Bone marrow aspirate smear: 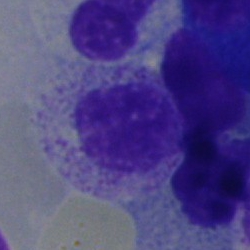 Q: Identify the cell.
A: This is a myelocyte.